Bone marrow aspirate smear: 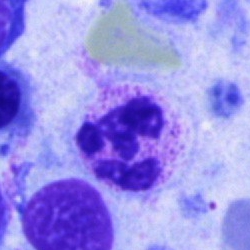

Q: What is shown here?
A: This is a neutrophil (segmented).